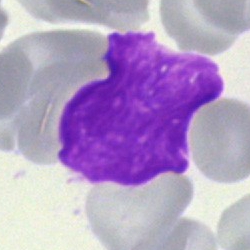 Classification = Gumprecht shadow.